Bone marrow aspirate smear — 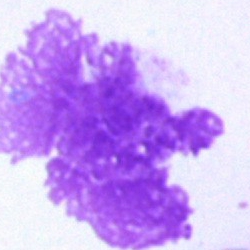

Specimen: bone marrow smear.
Cell: artifact.